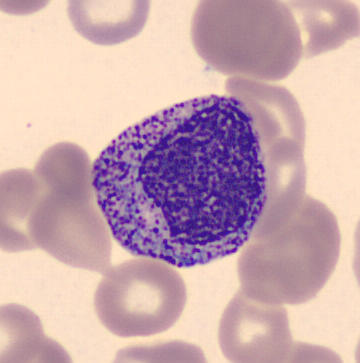

Impression → progranulocyte.